Bone marrow smear; brightfield, 40× oil-immersion objective:
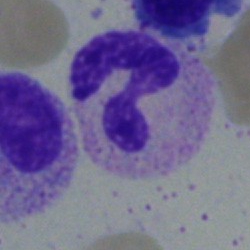

Q: What type of cell is this?
A: Polymorphonuclear neutrophil.